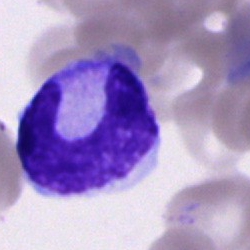

A band-form neutrophil.